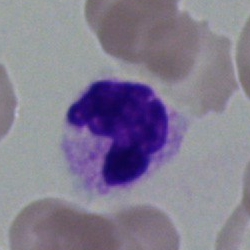Impression → segmented neutrophil.